Bone marrow smear — 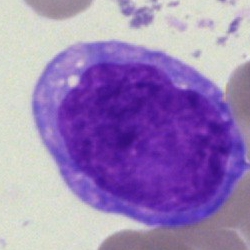 Specimen: bone marrow aspirate smear.
Cell type: blast.